Bone marrow aspirate smear: 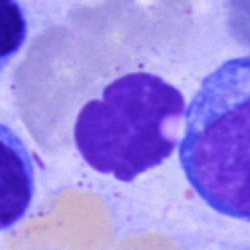

Morphological class = artifact.